250 by 250 pixels. Bone marrow smear — 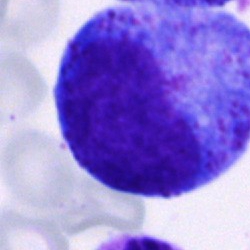
Morphology — progranulocyte.